Bone marrow aspirate smear.
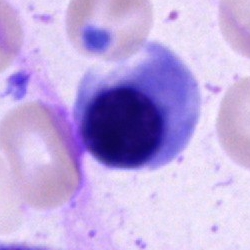 Specimen: bone marrow smear.
Cell type: nucleated red cell.
Lineage: erythroid.